Bone marrow aspirate smear
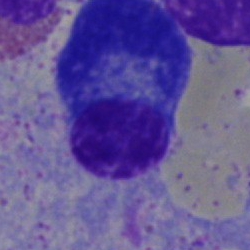Specimen: bone marrow smear.
Classification: plasmacyte.